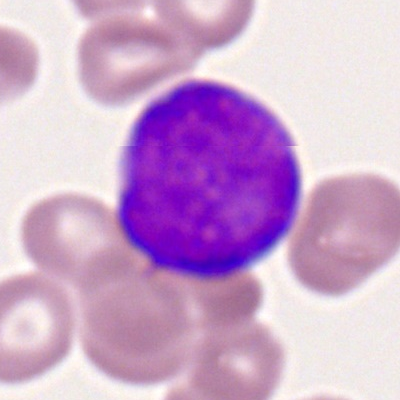
Impression → myeloblast.